MGG-stained; bone marrow aspirate smear — 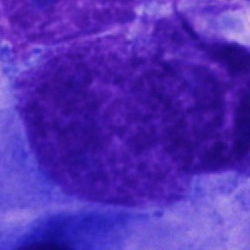

Specimen: bone marrow aspirate smear.
Cell type: other cell.